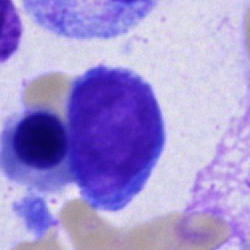

Classification = blast.